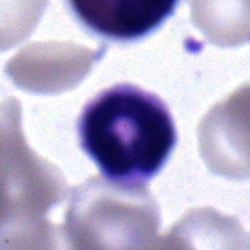
Morphology consistent with a segmented neutrophil.